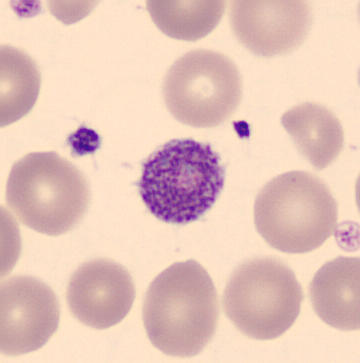
Peripheral blood film.
Thrombocyte.